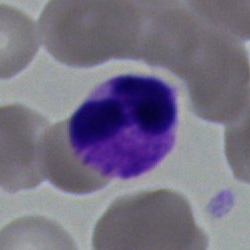 Cell type = segmented neutrophil.